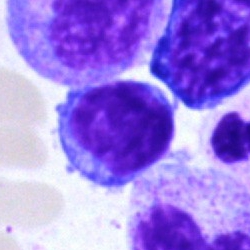
Cell: lymphocyte.